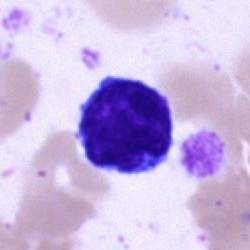

The cell is lymphocyte.